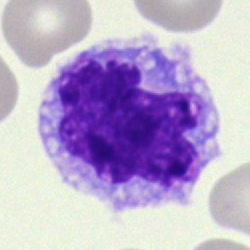Q: What is shown here?
A: Monocyte.